Peripheral blood smear — 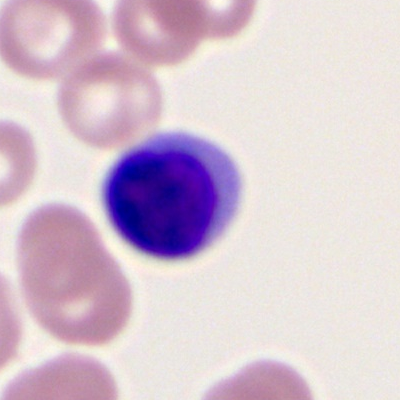

Morphology — typical lymphocyte.